Bone marrow smear
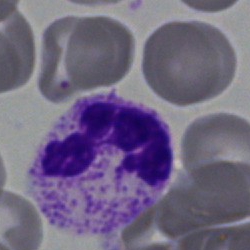 Q: What is the morphological classification of this cell?
A: It is a segmented neutrophil.